Bone marrow smear
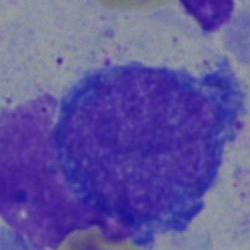 The cell type is blast.